Bone marrow aspirate smear.
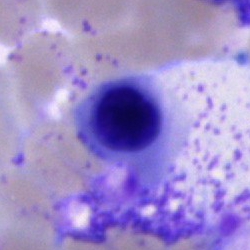

Morphology — nucleated red cell.